Pappenheim-stained; field centered on one cell; bone marrow aspirate smear:
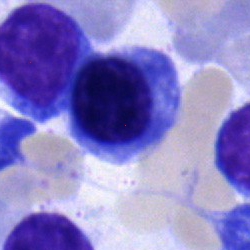 Cell type: erythroblast.